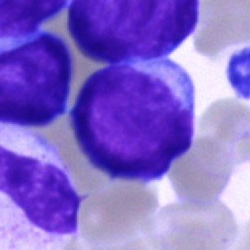 {"cell_type": "blast"}